Bone marrow smear · May-Grünwald-Giemsa/Pappenheim stain — 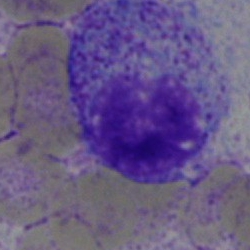Classification: myelocyte.